MGG-stained. Bone marrow smear
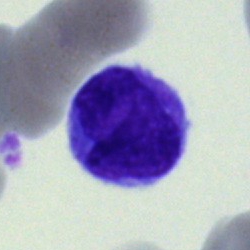
Cell type: monocyte.